May-Grünwald-Giemsa/Pappenheim stain. Bone marrow smear: 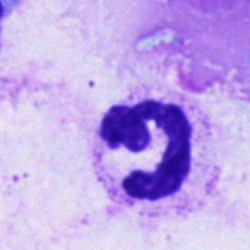 Polymorphonuclear neutrophil.